Bone marrow smear; 40× objective, oil immersion: 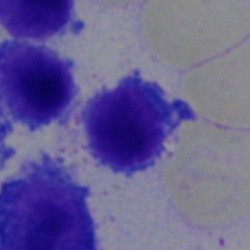

The morphological class is lymphocyte.